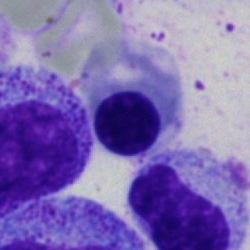The cell is nucleated red cell.